250 by 250 pixels; bone marrow aspirate smear; cropped around one cell:
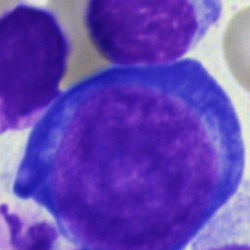
Morphological class: pronormoblast.